Bone marrow smear.
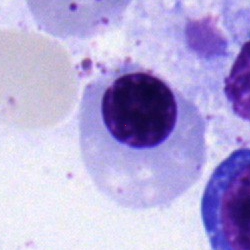{"cell_type": "nucleated red blood cell", "lineage": "erythroid"}